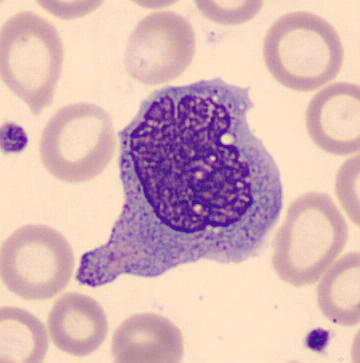Identified as a monocyte.